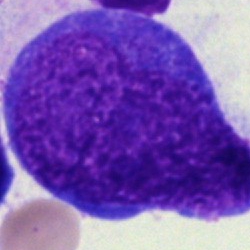

Q: Identify the cell.
A: A blast cell.